Peripheral blood smear; brightfield, 100× oil-immersion objective.
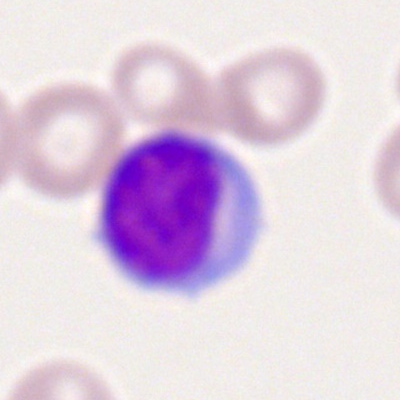 This is a lymphocyte.